250×250 px · bone marrow aspirate smear · MGG-stained:
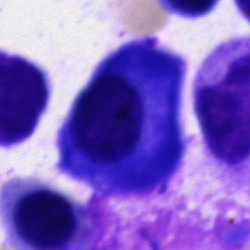 Morphological class = plasmacyte.